Field centered on one cell; bone marrow aspirate smear; 40× objective, oil immersion — 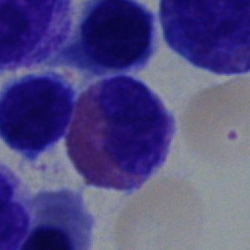 Q: What type of cell is this?
A: An eosinophilic granulocyte.